Bone marrow smear; 40× objective, oil immersion.
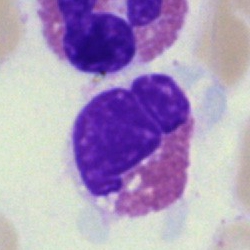

Q: What is shown here?
A: This is a basophilic granulocyte.